Bone marrow aspirate smear; 250 by 250 pixels: 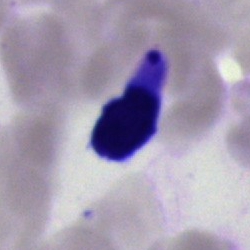

The morphological class is artifact.